Bone marrow smear — 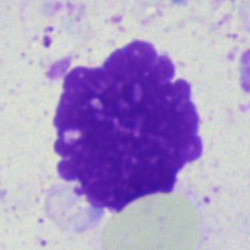 The classification is artifact.